Bone marrow smear
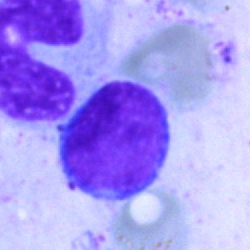The cell is lymphocyte.